Bone marrow smear.
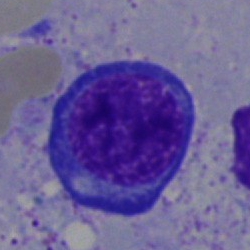
Q: What cell is this?
A: This is a nucleated red blood cell.